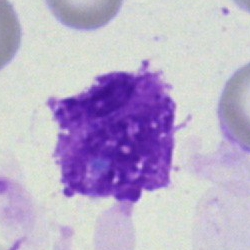Cell type — artefact.